Bone marrow smear · May-Grünwald-Giemsa/Pappenheim stain · brightfield microscopy, 40× oil immersion
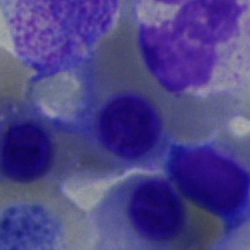
Showing a nucleated red cell.